40× oil immersion · bone marrow aspirate smear: 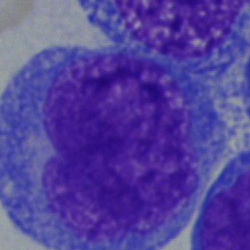 Q: What type of cell is this?
A: Blast.